40× oil immersion; bone marrow smear.
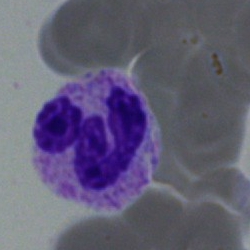Classification = polymorphonuclear neutrophil.